Field centered on one cell. Pappenheim-stained. Bone marrow aspirate smear — 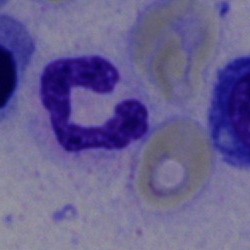Segmented neutrophil.